Bone marrow smear.
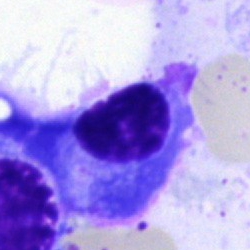
Morphology — plasma cell.